Bone marrow smear:
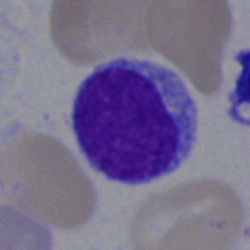 Morphological class = lymphocyte.